Brightfield microscopy, 40× oil immersion; bone marrow aspirate smear — 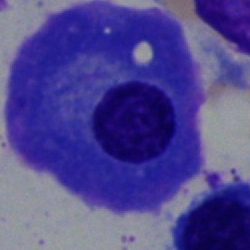Q: What is shown here?
A: A plasma cell.